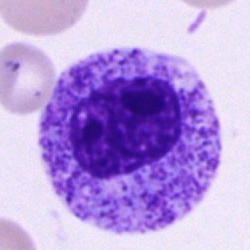 A promyelocyte on a bone marrow smear.